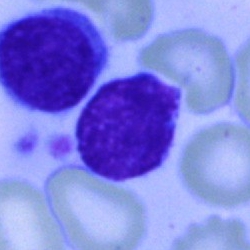Q: What is shown here?
A: This is a lymphocyte.